Single-cell crop. Pappenheim-stained. Bone marrow aspirate smear — 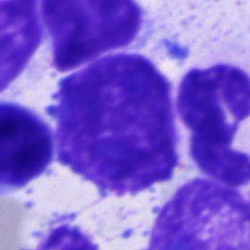

This is an artefact.